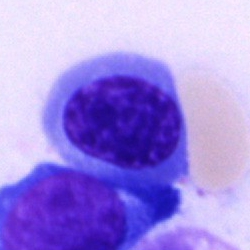Morphology — erythroblast.